Bone marrow aspirate smear: 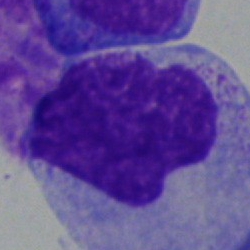 {"cell_type": "monocyte", "lineage": "myeloid"}